Image size 250×250 · bone marrow aspirate smear — 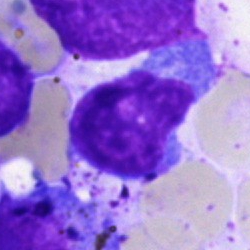
Cell at the center identified as a lymphocyte.